Bone marrow aspirate smear
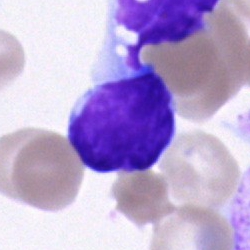 Morphology consistent with a lymphocyte.